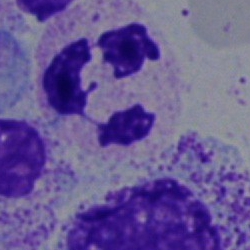Bone marrow smear showing a polymorphonuclear neutrophil.